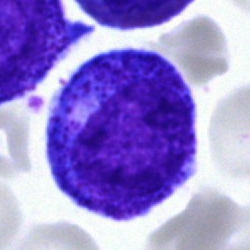

Q: What cell is this?
A: It is a progranulocyte.